Bone marrow aspirate smear · single-cell crop.
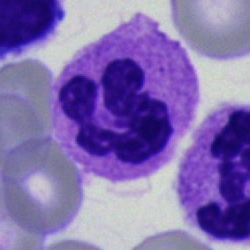 Specimen: bone marrow aspirate smear.
Cell type: segmented neutrophil.
Lineage: myeloid.